Image size 250×250 · bone marrow aspirate smear · brightfield, 40× oil-immersion objective.
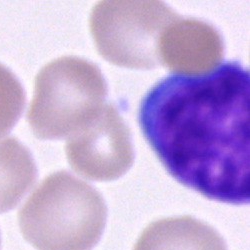
Cell: blast.